Bone marrow aspirate smear · image size 250×250:
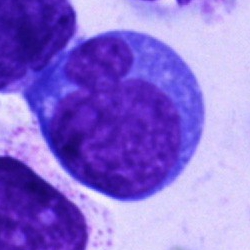Q: Which cell type is shown here?
A: Blast.